Bone marrow smear:
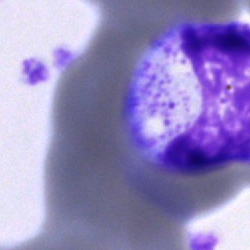Morphology — unidentifiable cell.